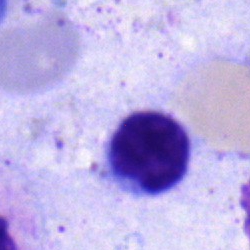

Q: Which cell type is shown here?
A: A lymphocyte.